Bone marrow smear: 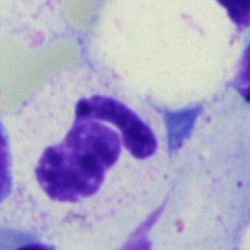
Q: Which cell type is shown here?
A: A neutrophil (segmented).